40× objective, oil immersion. Bone marrow aspirate smear: 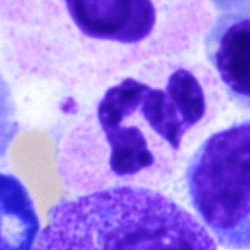Morphology consistent with a segmented neutrophil.